40× oil immersion. Bone marrow smear. May-Grünwald-Giemsa stain: 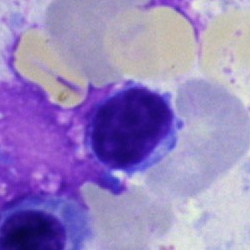
Morphological class = lymphocyte.